May-Grünwald-Giemsa stain. Cropped around one cell. Bone marrow aspirate smear:
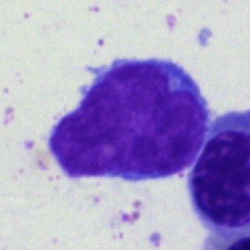 Cell at the center identified as a lymphocyte.